Bone marrow aspirate smear.
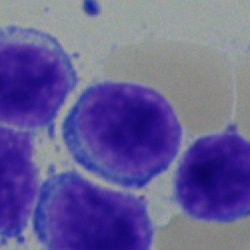

Q: Identify the cell.
A: This is a lymphocyte.